250×250 · 40× objective, oil immersion · bone marrow aspirate smear — 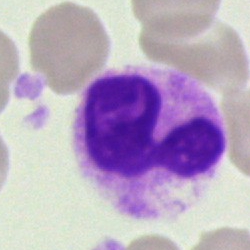
Neutrophil (segmented).